Bone marrow aspirate smear
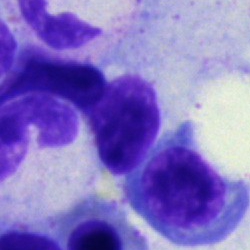
The classification is artifact.